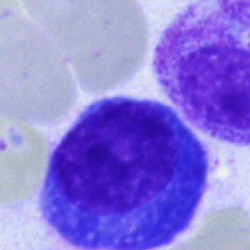
Impression → plasma cell.